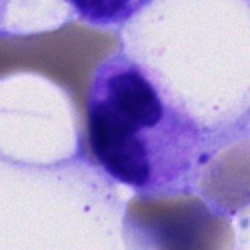

Morphological class — segmented neutrophil.